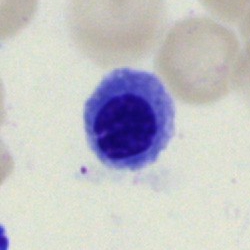Specimen: bone marrow smear.
Cell: normoblast.
Lineage: erythroid.